Field centered on one cell · bone marrow aspirate smear — 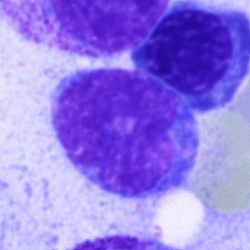

Showing a lymphocyte.